Peripheral blood film; 100× oil immersion; 400×400 px.
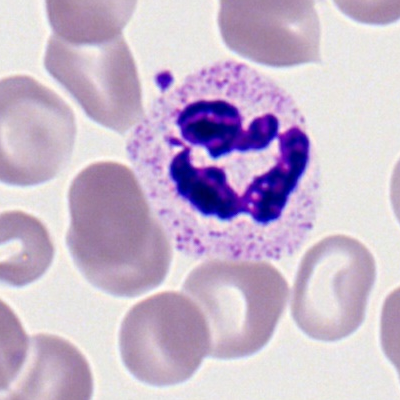The cell type is segmented neutrophil.